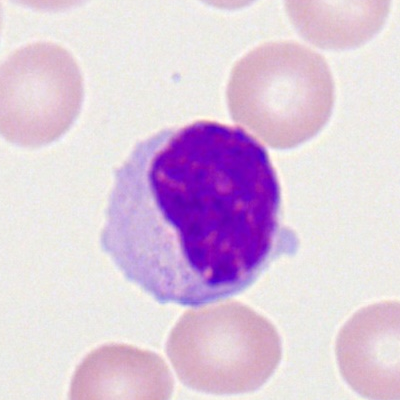

The morphological class is typical lymphocyte.